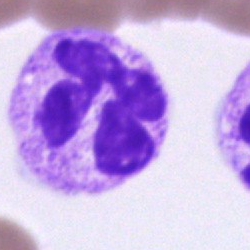

Impression — polymorphonuclear neutrophil.